Bone marrow smear — 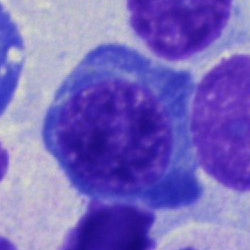The cell is nucleated red cell.